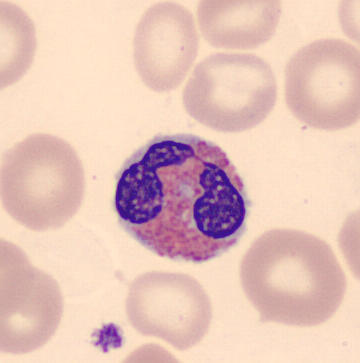
An eosinophil.

Peripheral blood smear · CellaVision DM96 digital cell image.